Peripheral blood film — 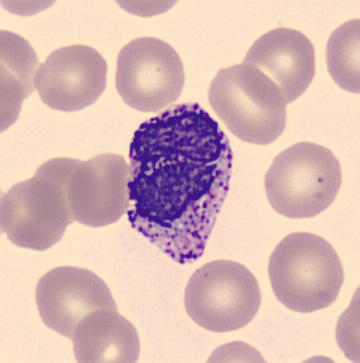

Cell at the center identified as a basophilic granulocyte.